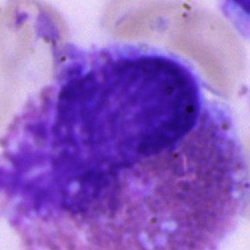 The morphological class is eosinophilic granulocyte.